Bone marrow smear · 250×250:
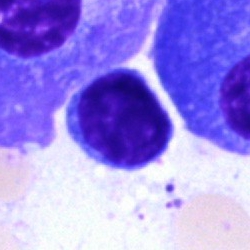The cell shown is a lymphocyte.